Bone marrow aspirate smear:
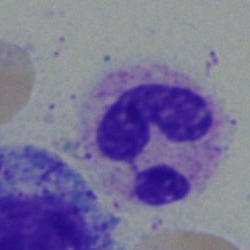 Classification — polymorphonuclear neutrophil.